250×250 · bone marrow aspirate smear — 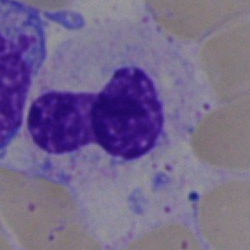
This is a stab cell.